Bone marrow aspirate smear; May-Grünwald-Giemsa stain
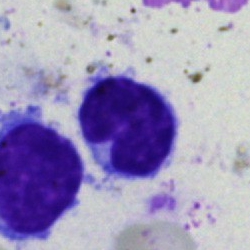

The classification is lymphocyte.